Bone marrow smear:
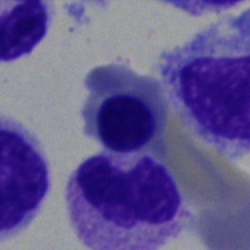Specimen: bone marrow smear.
Classification: normoblast.